Bone marrow smear. 250×250 px:
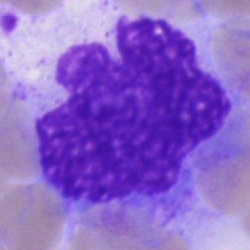
Q: What is shown here?
A: Artifact.